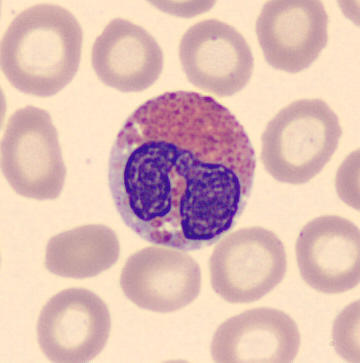
Specimen: peripheral blood smear.
Cell: eosinophil.
Lineage: myeloid.